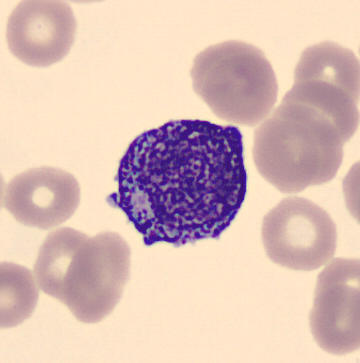 Q: Identify the cell.
A: This is a myelocyte.